Bone marrow smear:
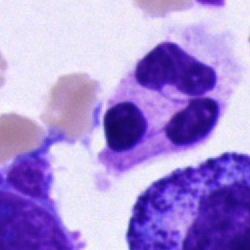 Q: What is shown here?
A: This is a polymorphonuclear neutrophil.